Bone marrow aspirate smear: 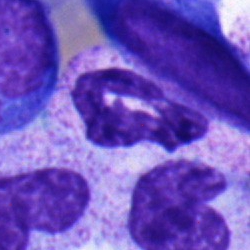 Specimen: bone marrow smear.
Cell: neutrophil (segmented).